May-Grünwald-Giemsa stain · bone marrow aspirate smear · 40× objective, oil immersion:
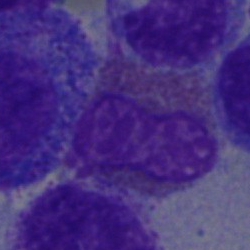Morphology — eosinophil.